Bone marrow smear.
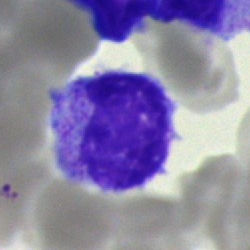

Cell = myelocyte.